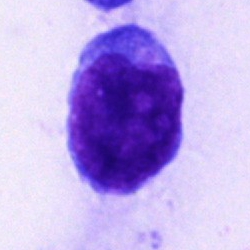

Cell: blast.